Bone marrow smear · cell of interest centered in the field: 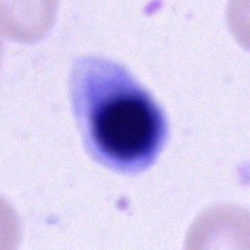
Morphology consistent with an unidentifiable cell.